Bone marrow aspirate smear.
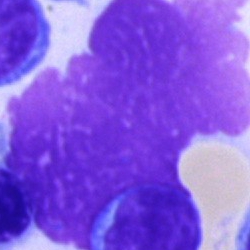 Q: What is shown here?
A: It is an artifact.